Peripheral blood smear. 400×400: 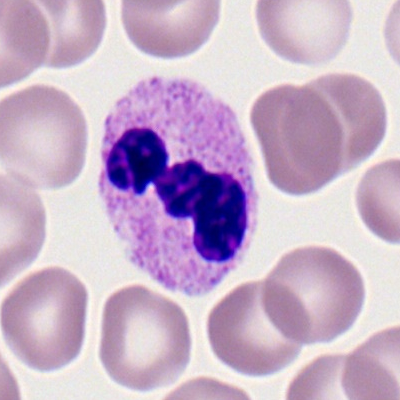
Cell = polymorphonuclear neutrophil.